Bone marrow smear.
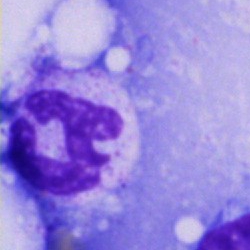 The cell shown is a segmented neutrophil.